Bone marrow smear · 250×250
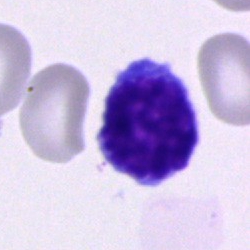

Cell: lymphocyte.